Image size 250×250. Bone marrow aspirate smear.
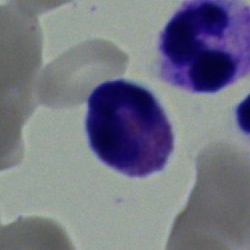 The morphological class is eosinophil.